May-Grünwald-Giemsa stain. Bone marrow smear:
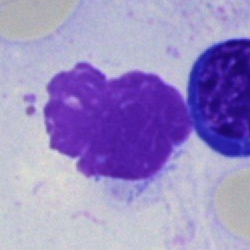 Specimen: bone marrow smear.
Morphological class: artifact.